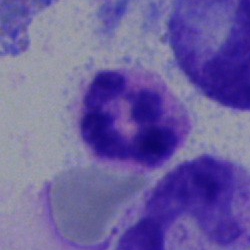
Single-cell crop from a bone marrow smear: neutrophil (segmented).